May-Grünwald-Giemsa/Pappenheim stain · image size 250×250 · bone marrow aspirate smear — 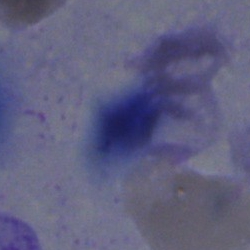Morphology consistent with an artefact.